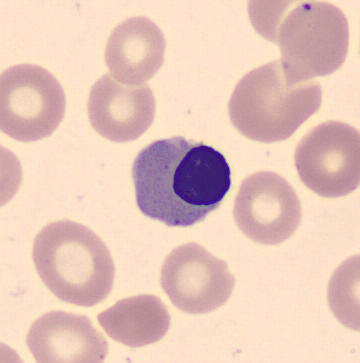
Peripheral blood smear.
A nucleated red cell.